Bone marrow smear.
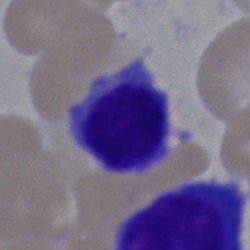Q: What is shown here?
A: Plasma cell.